Bone marrow smear · cropped around one cell · 40× objective, oil immersion — 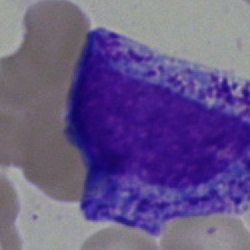 Morphological class = progranulocyte.